Bone marrow aspirate smear; cell of interest centered in the field.
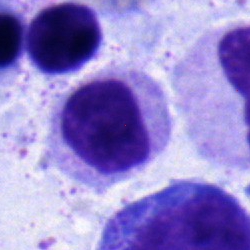

The cell shown is a myelocyte.